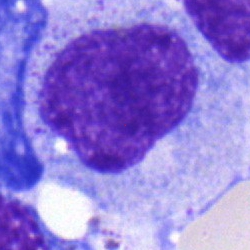Cell type = myelocyte.